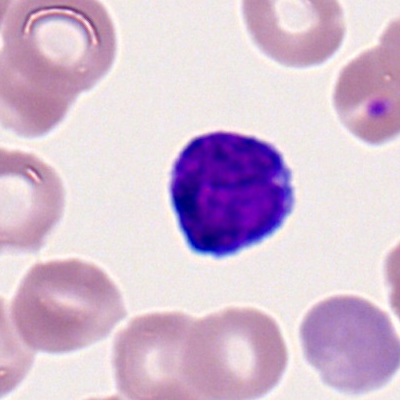
A lymphocyte.